Single-cell crop. Bone marrow aspirate smear.
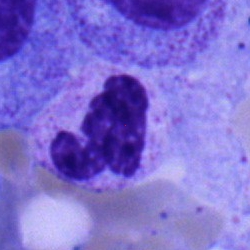
Cell at the center identified as a neutrophil (segmented).